Bone marrow aspirate smear. May-Grünwald-Giemsa stain.
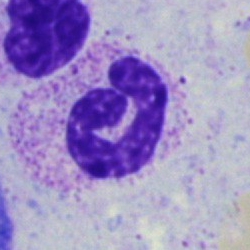 Cell = neutrophil (segmented).